MGG-stained. Bone marrow smear:
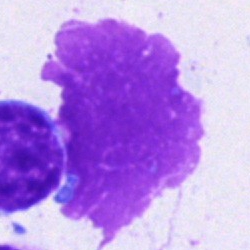Impression → artefact.